Bone marrow smear — 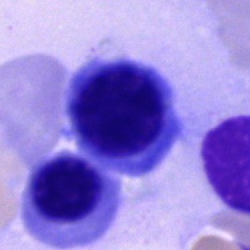

The cell shown is an erythroblast.